Bone marrow aspirate smear.
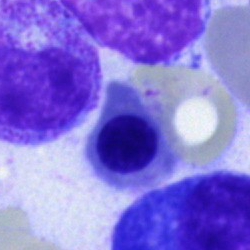 Q: What cell is this?
A: An erythroblast.